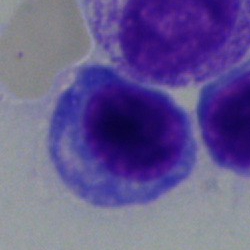

Q: What type of cell is this?
A: It is an erythroblast.